Bone marrow aspirate smear.
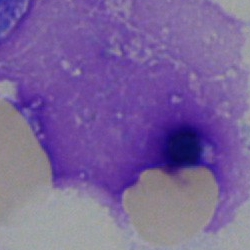Showing an artifact.